Bone marrow aspirate smear:
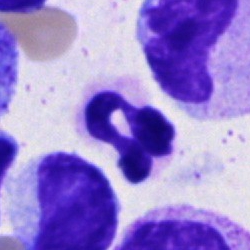 Classification — polymorphonuclear neutrophil.